Bone marrow aspirate smear: 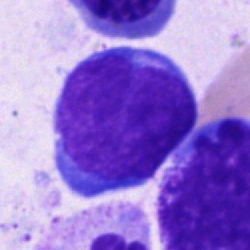
The cell type is blast cell.